Bone marrow aspirate smear:
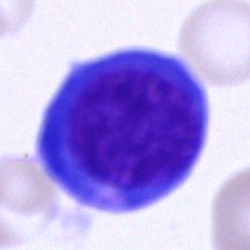Normoblast.